Peripheral blood film; Romanowsky-stained
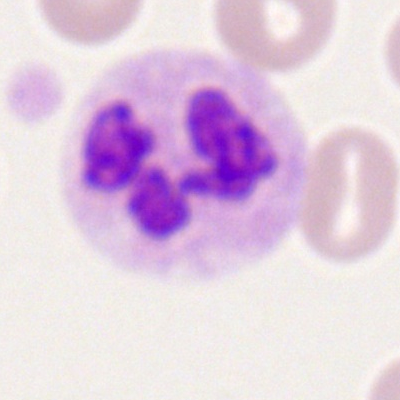

Morphology consistent with a neutrophil (segmented).